Bone marrow smear
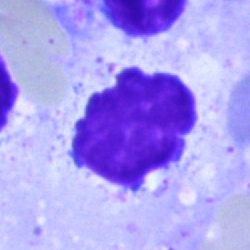Specimen: bone marrow aspirate smear.
Classification: artifact.